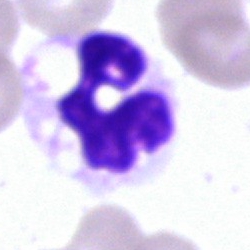

Specimen: bone marrow smear.
Cell: neutrophil (segmented).
Lineage: myeloid.